250×250 px · bone marrow smear — 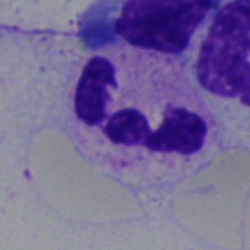Showing a neutrophil (segmented).